Bone marrow aspirate smear — 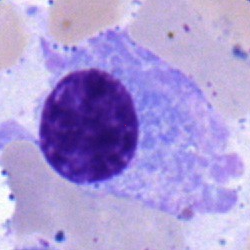 Specimen: bone marrow smear.
Cell: plasmacyte.
Lineage: lymphoid.